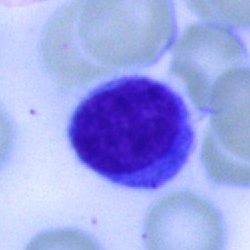
Classification — lymphocyte.